Cell of interest centered in the field. Bone marrow smear.
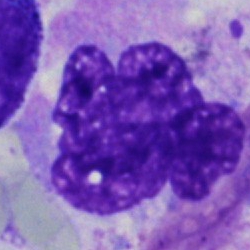 Specimen: bone marrow smear.
Classification: artifact.